Bone marrow aspirate smear
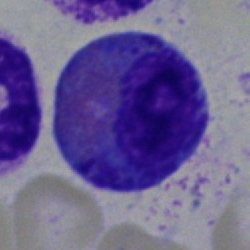 Q: What type of cell is this?
A: This is an eosinophil.